Peripheral blood smear
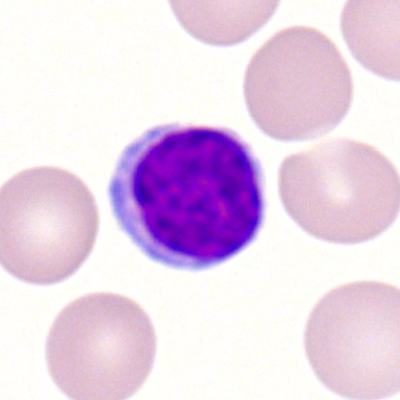 The cell shown is a lymphocyte.